Bone marrow smear. Brightfield microscopy, 40× oil immersion:
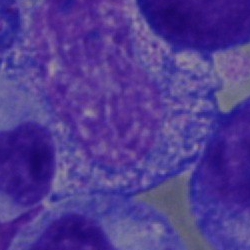
Showing an artefact.